Peripheral blood film. Cropped around one cell. Romanowsky stain.
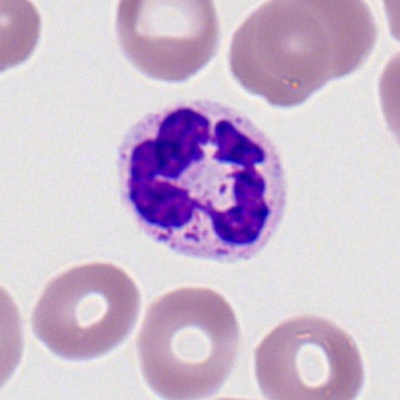

A segmented neutrophil.